Bone marrow aspirate smear.
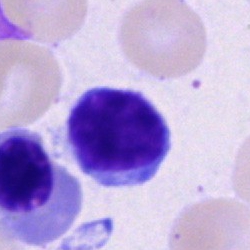Q: What cell is this?
A: It is a lymphocyte.